Bone marrow smear. May-Grünwald-Giemsa/Pappenheim stain — 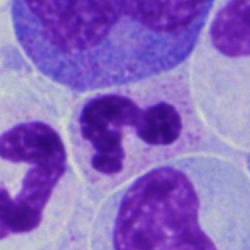
Cell type = polymorphonuclear neutrophil.